Bone marrow aspirate smear. 250×250. 40× objective, oil immersion:
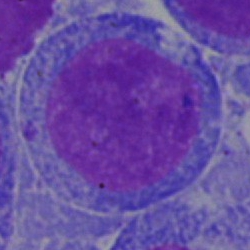 Specimen: bone marrow smear.
Cell: blast cell.